Bone marrow smear
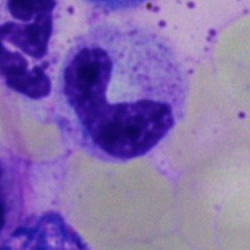
Cell: neutrophil (band).